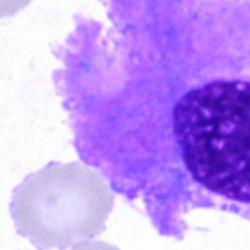 Specimen: bone marrow smear.
Cell type: plasmacyte.
Lineage: lymphoid.